Bone marrow aspirate smear. 250×250 px.
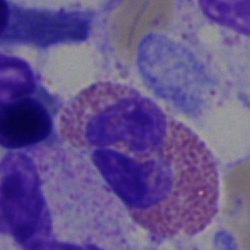
Cell type — eosinophilic granulocyte.